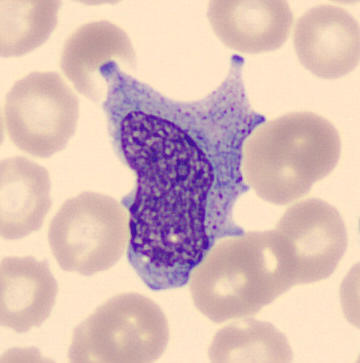 Q: What is this?
A: This is a monocyte. Peripheral blood smear · MGG-stained.